Bone marrow aspirate smear. 40× oil immersion.
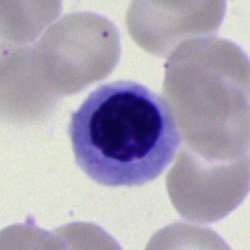Cell = erythroblast.